Peripheral blood smear: 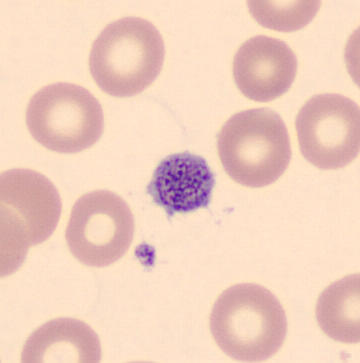

Q: What is shown here?
A: It is a platelet (thrombocyte).